Bone marrow smear.
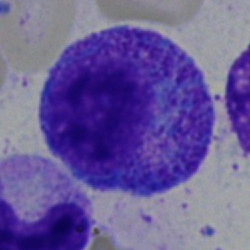

Impression → promyelocyte.